Field centered on one cell; bone marrow aspirate smear — 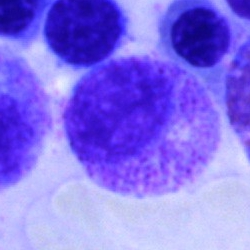Specimen: bone marrow aspirate smear.
Cell type: myelocyte.
Lineage: myeloid.